Bone marrow smear · 250×250 px — 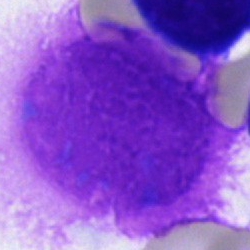Impression — artifact.